Bone marrow aspirate smear — 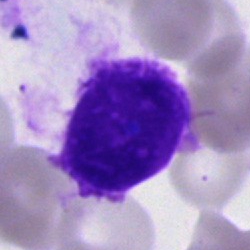{"cell_type": "artifact"}